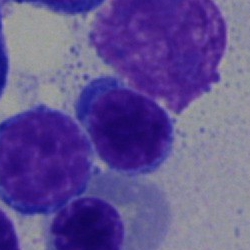Cell type = lymphocyte.